Bone marrow smear.
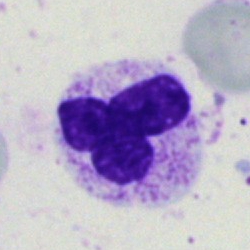Cell type — neutrophil (segmented).